Bone marrow smear
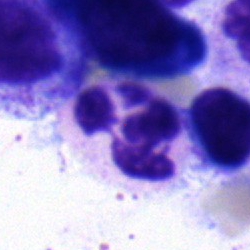

Morphology consistent with a segmented neutrophil.